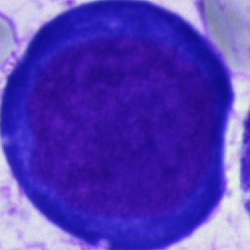

Cell type: pronormoblast.